Bone marrow smear; 40× oil immersion.
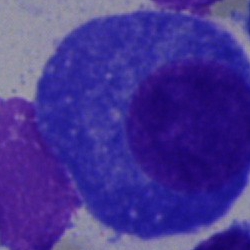 The morphological class is plasmacyte.